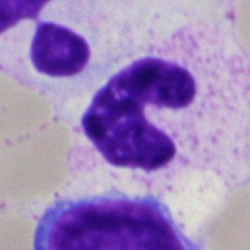

Impression — artifact.